Cell of interest centered in the field. Peripheral blood smear: 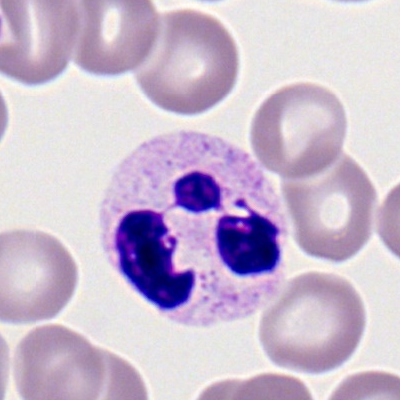 Cell type: segmented neutrophil.